Peripheral blood film. 400 by 400 pixels. 100× oil immersion:
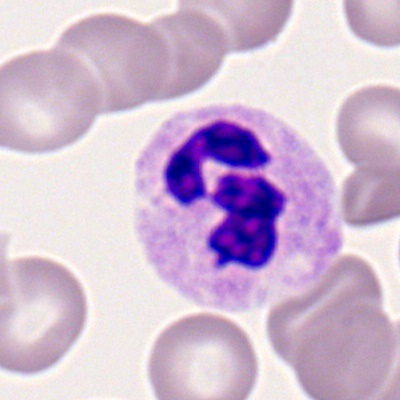Specimen: peripheral blood film.
Morphological class: segmented neutrophil.